40× oil immersion · bone marrow smear:
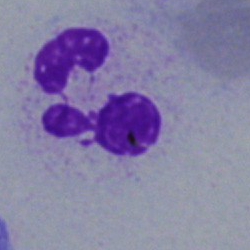The classification is polymorphonuclear neutrophil.